Peripheral blood film. Cropped around one cell: 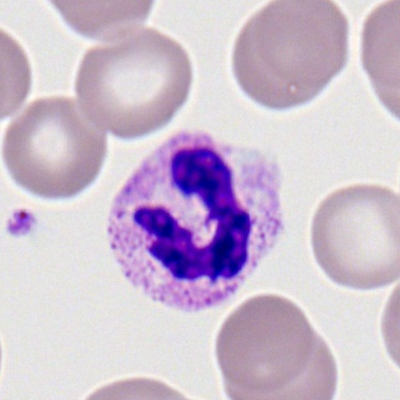Q: What type of cell is this?
A: This is a segmented neutrophil.